Peripheral blood film
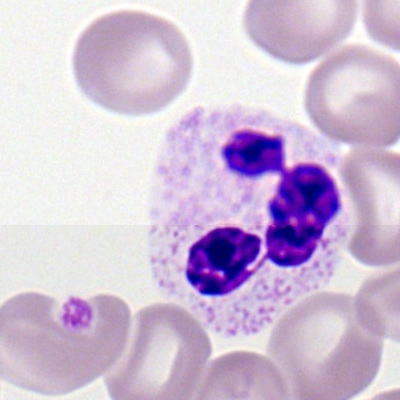 {"cell_type": "neutrophil (segmented)", "lineage": "myeloid"}